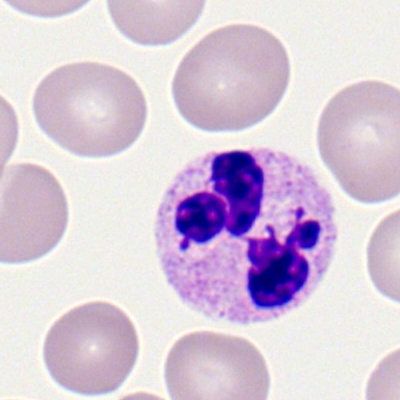
Classification — neutrophil (segmented).